Peripheral blood film:
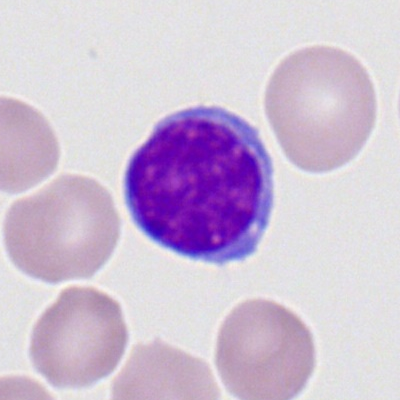 A typical lymphocyte.